250 by 250 pixels; bone marrow smear: 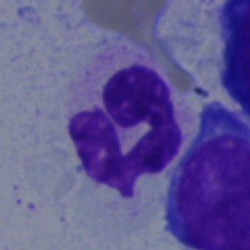{"cell_type": "segmented neutrophil", "lineage": "myeloid"}